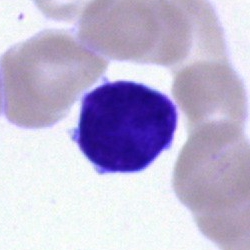Q: Which cell type is shown here?
A: A lymphocyte.